MGG-stained; 40× oil immersion; bone marrow smear
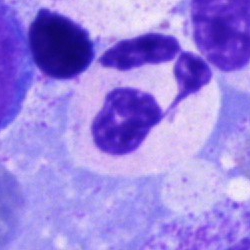Specimen: bone marrow smear.
Cell: neutrophil (segmented).